Bone marrow smear. Field centered on one cell: 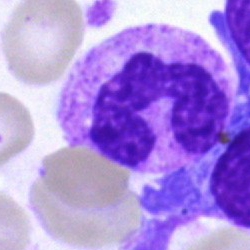
Classification — polymorphonuclear neutrophil.